Bone marrow aspirate smear.
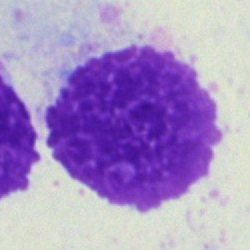
Morphological class — artefact.